Bone marrow smear.
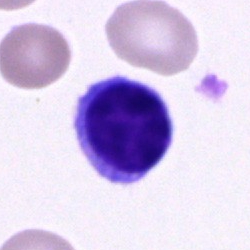Impression → lymphocyte.